Bone marrow aspirate smear · 250×250 · brightfield microscopy, 40× oil immersion: 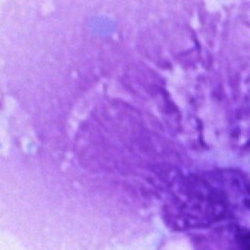Morphology consistent with an artefact.